Bone marrow smear: 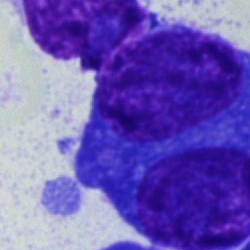 Cell type — plasmacyte.